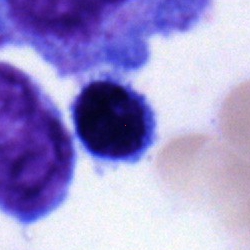{"cell_type": "lymphocyte"}